Bone marrow aspirate smear; MGG-stained
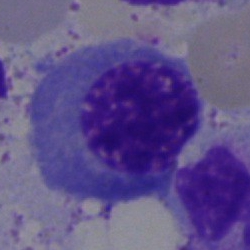 Impression → nucleated red blood cell.